Bone marrow aspirate smear; 40× objective, oil immersion.
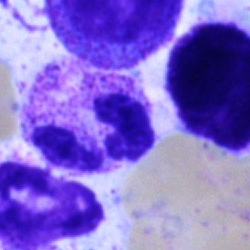
Cell type = neutrophil (segmented).